Bone marrow smear · brightfield, 40× oil-immersion objective
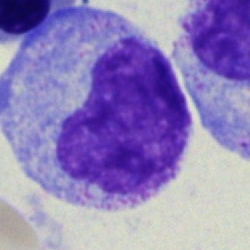

Classification — promyelocyte.